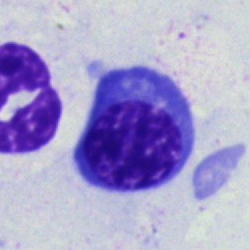 Morphology — nucleated red cell.